Bone marrow aspirate smear — 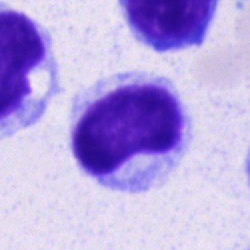

The cell shown is a lymphocyte.